Bone marrow smear.
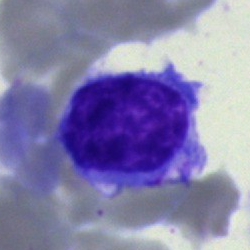Impression — lymphocyte.